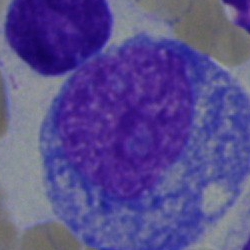

This is a progranulocyte.